Bone marrow smear
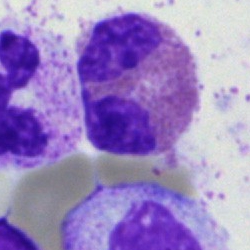 Specimen: bone marrow aspirate smear.
Classification: eosinophil.